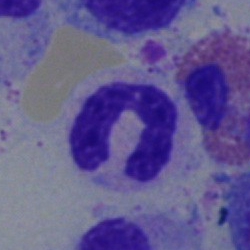
Single-cell crop from a bone marrow smear: neutrophil (segmented).